Bone marrow aspirate smear; MGG-stained; brightfield microscopy, 40× oil immersion
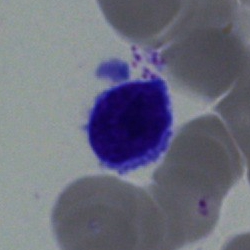
The cell shown is a lymphocyte.